May-Grünwald-Giemsa stain; bone marrow smear: 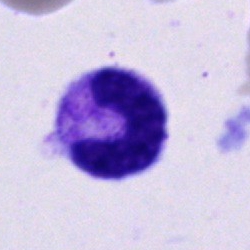 Specimen: bone marrow smear.
Morphological class: band-form neutrophil.